Bone marrow smear · field centered on one cell:
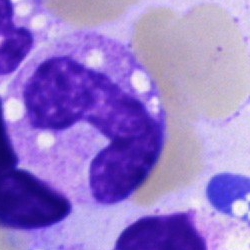 Neutrophil (band).